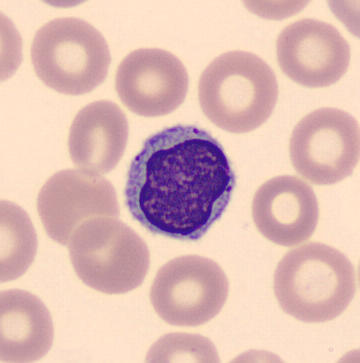

Cell at the center identified as a lymphocyte.
Preparation: Peripheral blood smear · imaged on a CellaVision DM96 analyser · field centered on one cell.